Bone marrow smear:
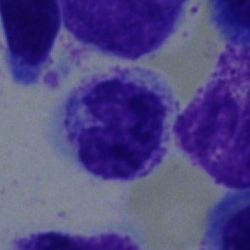Q: Which cell type is shown here?
A: This is a band neutrophil.